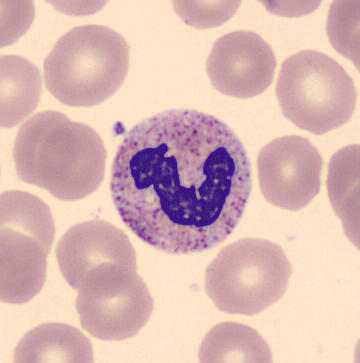Cell type: segmented neutrophil.
Peripheral blood film.